Cropped around one cell. Bone marrow smear
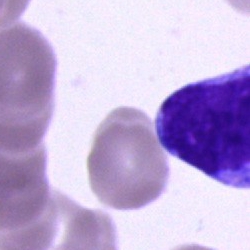

This is an unidentifiable cell.